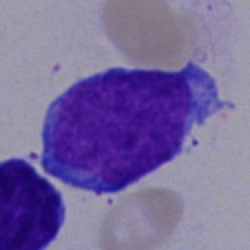

Morphology consistent with a blast.